Bone marrow aspirate smear — 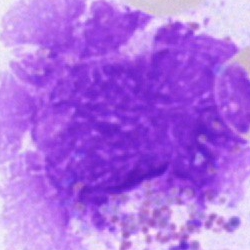

Specimen: bone marrow smear.
Cell type: artifact.